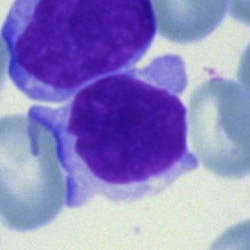
Cell at the center identified as a lymphocyte.